Bone marrow smear.
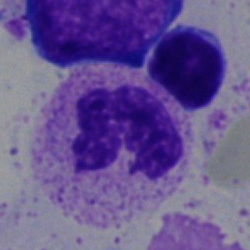Cell type: neutrophil (segmented).